Peripheral blood film: 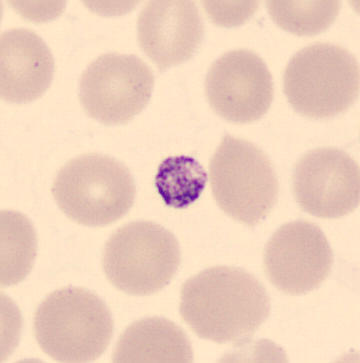
Cell type: platelet (thrombocyte).